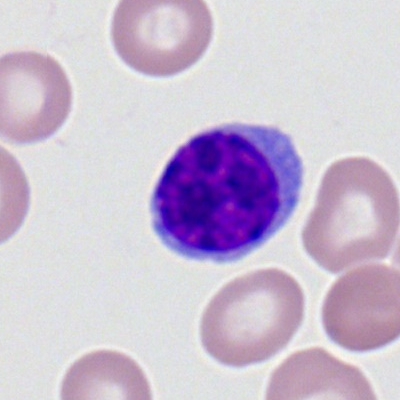 Morphology consistent with a typical lymphocyte.